May-Grünwald-Giemsa stain · bone marrow aspirate smear
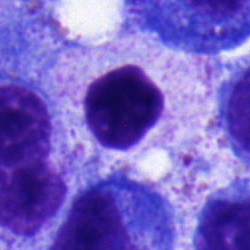 Showing a myelocyte.